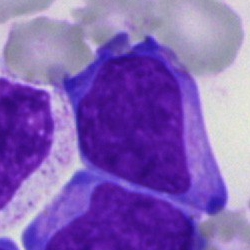

Specimen: bone marrow smear.
Cell type: blast.